Bone marrow smear — 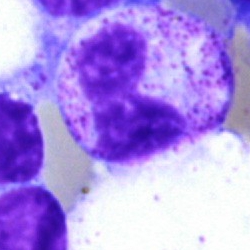
Specimen: bone marrow aspirate smear.
Cell type: neutrophil (band).
Lineage: myeloid.